Bone marrow aspirate smear:
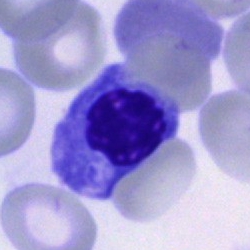 The morphological class is erythroblast.